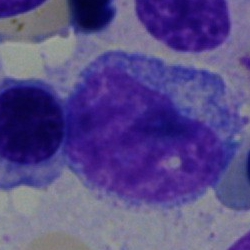Impression — promyelocyte.